Bone marrow smear: 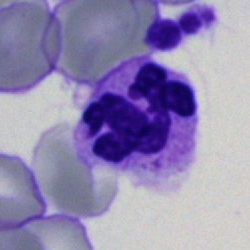 Showing a segmented neutrophil.